Cell of interest centered in the field. Bone marrow smear. 250 by 250 pixels.
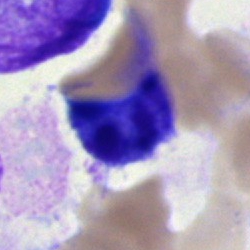

{"cell_type": "artefact"}